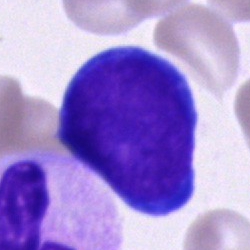
A pronormoblast on a bone marrow smear.